Bone marrow aspirate smear — 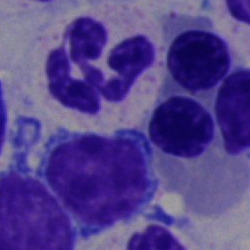 Classification: segmented neutrophil.